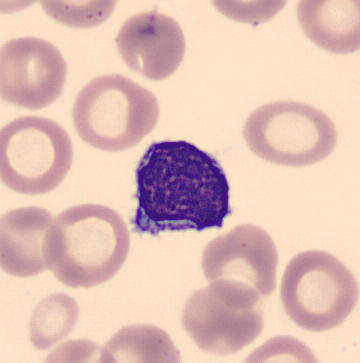 Morphology → lymphocyte.